Bone marrow aspirate smear: 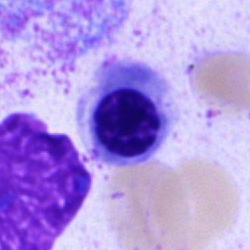
This is a normoblast.